Bone marrow aspirate smear — 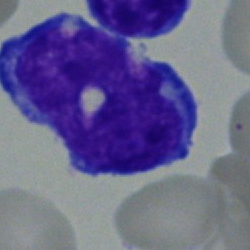This is a blast cell.